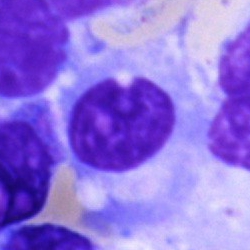 Q: What is shown here?
A: A plasmacyte.